Bone marrow smear; 40× objective, oil immersion; 250 by 250 pixels.
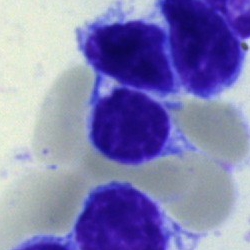

{"cell_type": "lymphocyte"}